Image size 250×250 · bone marrow aspirate smear.
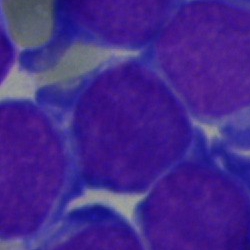 Showing a blast cell.